250 by 250 pixels; bone marrow aspirate smear: 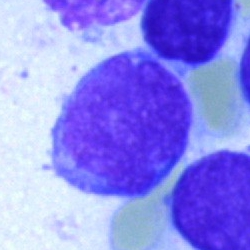

Morphology consistent with a blast.